Bone marrow smear — 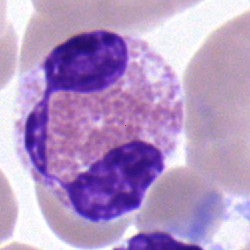

{"cell_type": "eosinophilic granulocyte"}